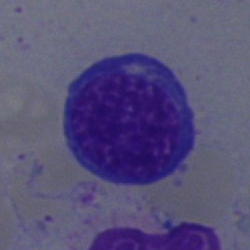

Q: Which cell type is shown here?
A: This is a normoblast.